Single-cell crop · bone marrow aspirate smear
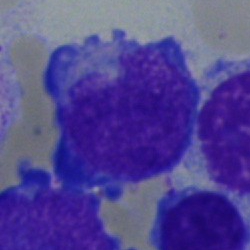

Showing a blast.